40× objective, oil immersion. Bone marrow smear: 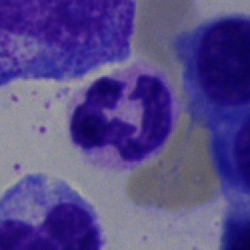 Morphological class: polymorphonuclear neutrophil.